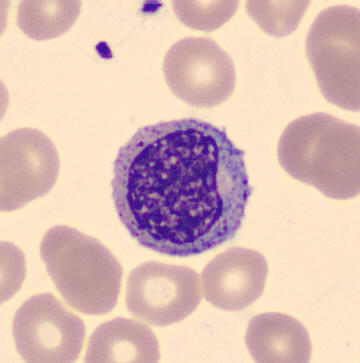The cell shown is a myelocyte.

Acquisition: Peripheral blood smear.